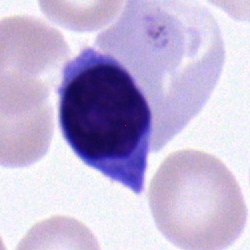
The cell type is lymphocyte.